Bone marrow aspirate smear.
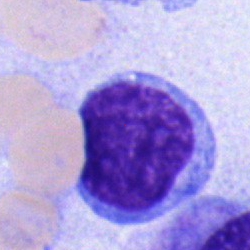 {"cell_type": "lymphocyte", "lineage": "lymphoid"}